May-Grünwald-Giemsa/Pappenheim stain · bone marrow aspirate smear: 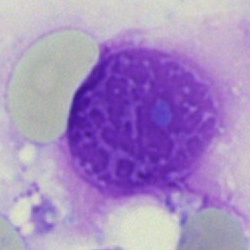Cell at the center identified as an artifact.